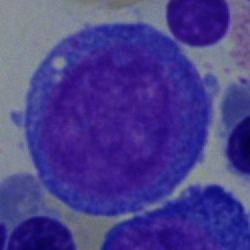

Morphology → promyelocyte.